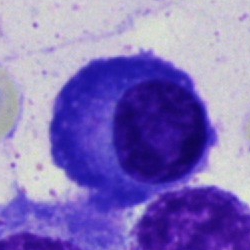 Cell: plasmacyte.